250×250 · bone marrow aspirate smear · single-cell crop: 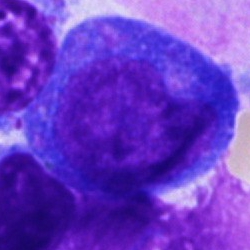 {"cell_type": "progranulocyte", "lineage": "myeloid"}